Bone marrow aspirate smear; 40× oil immersion:
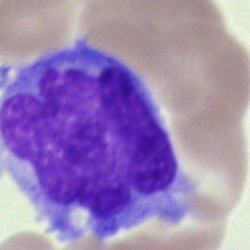Morphology consistent with a monocyte.